Bone marrow smear
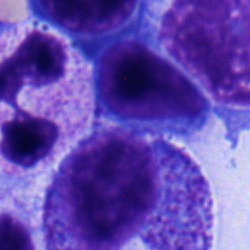Cell type: lymphocyte.